Bone marrow aspirate smear:
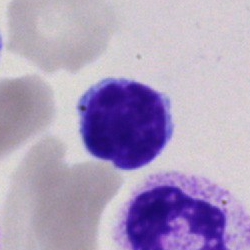
A lymphocyte.